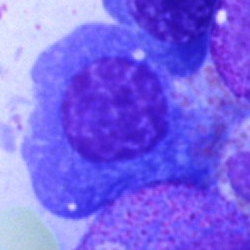 Bone marrow aspirate smear, cell at the center — plasmacyte.